Cropped around one cell. Bone marrow smear — 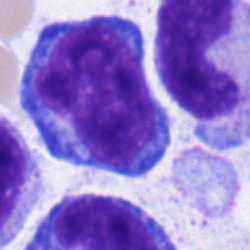
Morphological class: stab cell.